Bone marrow aspirate smear: 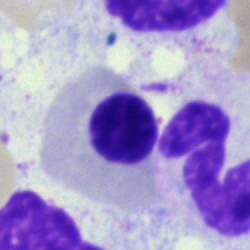Cell type — erythroblast.